Cropped around one cell. Bone marrow smear. MGG-stained: 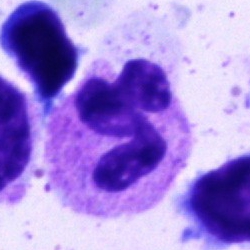 A polymorphonuclear neutrophil.